Bone marrow aspirate smear. Brightfield, 40× oil-immersion objective — 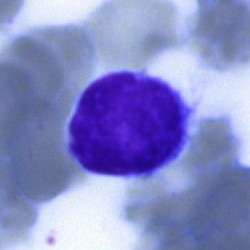Lymphocyte.